Bone marrow aspirate smear.
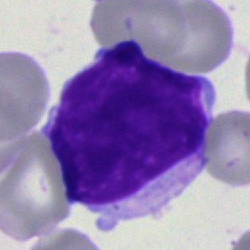Cell — immature lymphocyte.